Peripheral blood smear
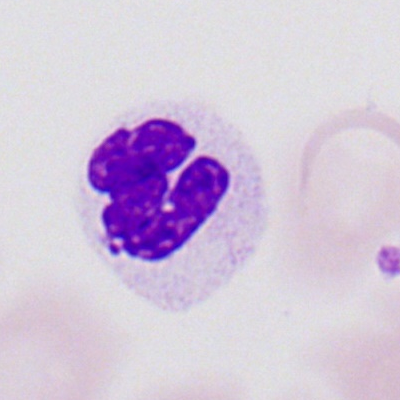
Specimen: peripheral blood film.
Classification: neutrophil (segmented).